Bone marrow aspirate smear
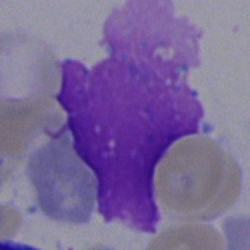
Cell at the center identified as an artefact.